Bone marrow smear · brightfield microscopy, 40× oil immersion.
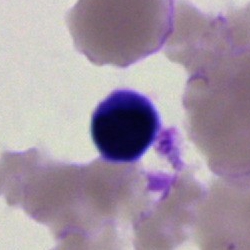{"cell_type": "artifact"}